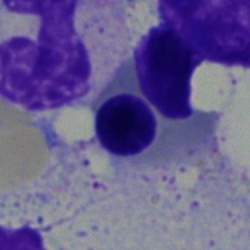Specimen: bone marrow smear.
Morphological class: normoblast.